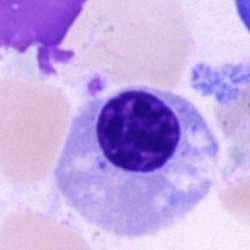Bone marrow aspirate smear, cell at the center — nucleated red blood cell.